Bone marrow smear; 40× objective, oil immersion; May-Grünwald-Giemsa/Pappenheim stain
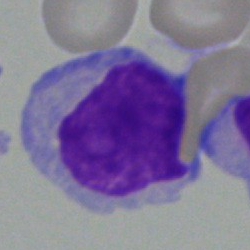The cell shown is a lymphocyte.